Bone marrow smear
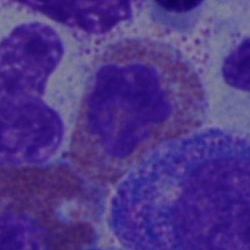 Cell type — eosinophilic granulocyte.